Peripheral blood smear
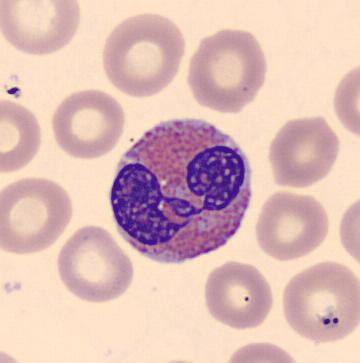 Showing an eosinophilic granulocyte.